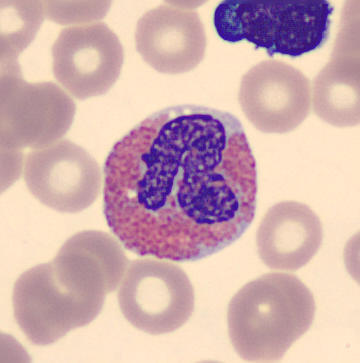Image: CellaVision DM96; cell of interest centered in the field; peripheral blood smear.

Eosinophil.